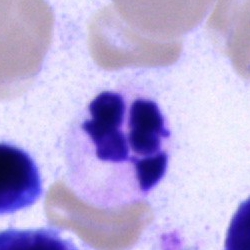

The cell is segmented neutrophil.